360×363 · CellaVision DM96 digital cell image · peripheral blood smear — 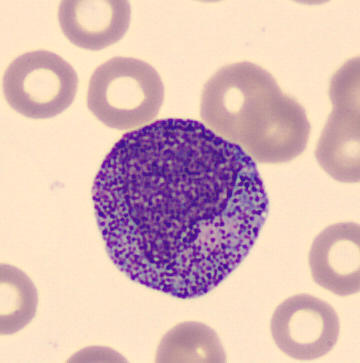

Showing a progranulocyte.